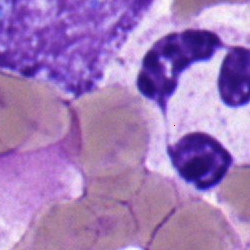Classification: segmented neutrophil.